40× objective, oil immersion. May-Grünwald-Giemsa stain. Bone marrow smear.
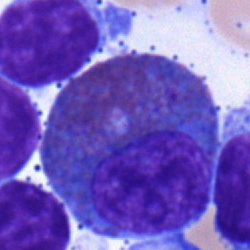
Specimen: bone marrow smear.
Cell: eosinophilic granulocyte.